Bone marrow aspirate smear:
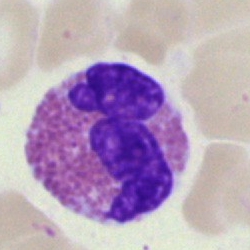

Classification — basophilic granulocyte.